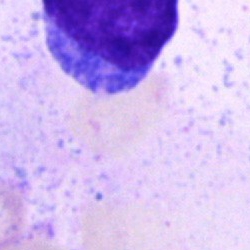 Blast.